Bone marrow smear
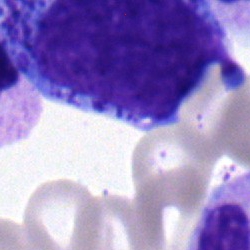
Q: What cell is this?
A: It is a progranulocyte.